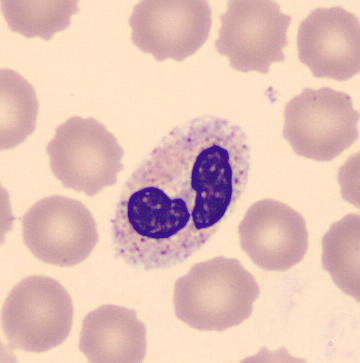

The cell type is segmented neutrophil.
Preparation: Single-cell crop. Peripheral blood smear.